Field centered on one cell · bone marrow aspirate smear.
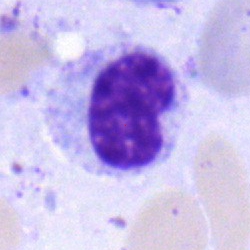

The classification is metamyelocyte.